Peripheral blood film: 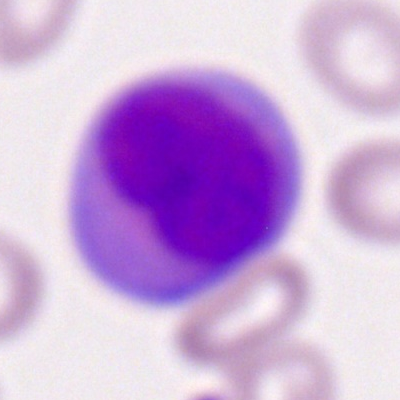
Impression — myeloblast.